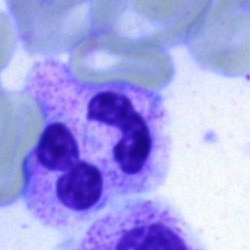
Q: What is shown here?
A: It is a segmented neutrophil.